Bone marrow aspirate smear. Brightfield microscopy, 40× oil immersion. Cell of interest centered in the field:
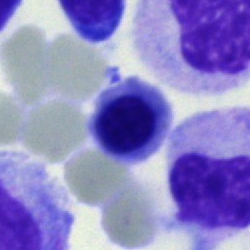This is a nucleated red blood cell.